Peripheral blood film.
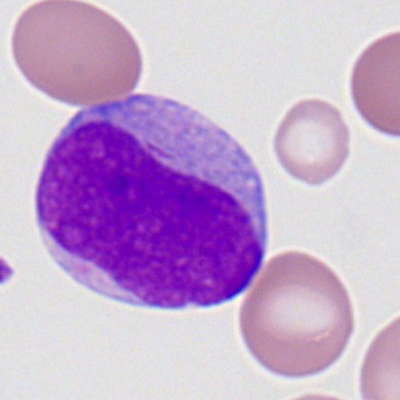

Classification = myeloblast.